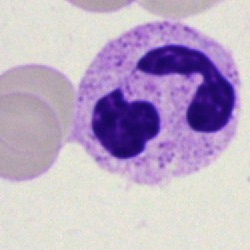
Impression → segmented neutrophil.